CellaVision DM96 · peripheral blood film.
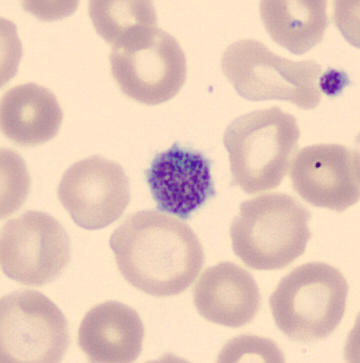
Morphology → thrombocyte.